Bone marrow aspirate smear — 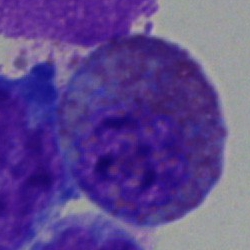
Eosinophilic granulocyte.